Field centered on one cell. Bone marrow smear. 40× objective, oil immersion — 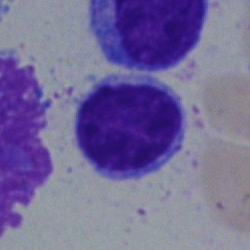Q: What cell is this?
A: A lymphocyte.